Bone marrow smear:
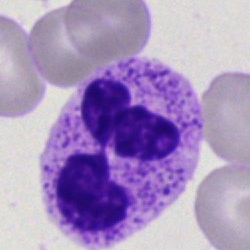

Morphology consistent with a neutrophil (segmented).